Bone marrow aspirate smear: 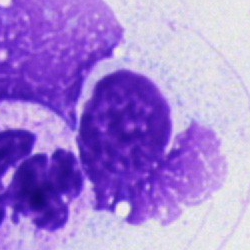
Cell: artefact.